Bone marrow smear — 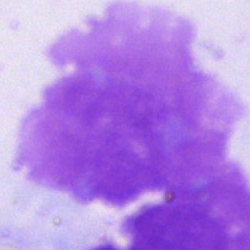 Q: What is shown here?
A: An artefact.